Bone marrow aspirate smear.
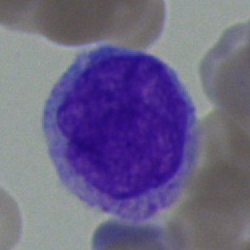

Q: What cell is this?
A: Monocyte.